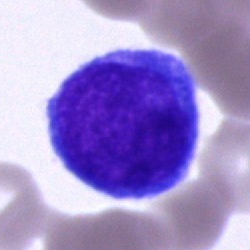Morphological class = blast.